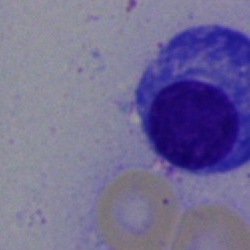
Single-cell crop from a bone marrow smear: plasmacyte.